40× oil immersion; bone marrow smear — 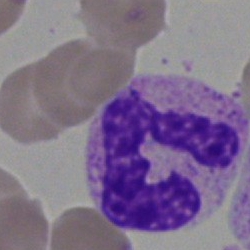

Cell type: neutrophil (segmented).